Bone marrow smear: 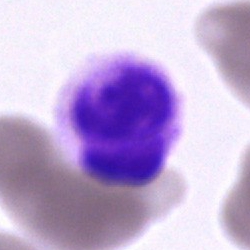

Impression → unidentifiable cell.